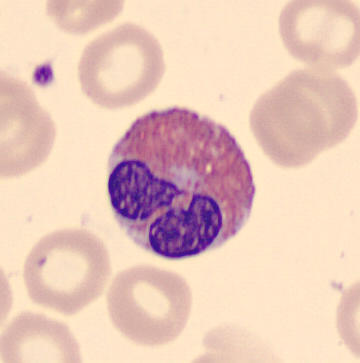
The cell type is eosinophilic granulocyte.